Romanowsky-type stain. Peripheral blood smear: 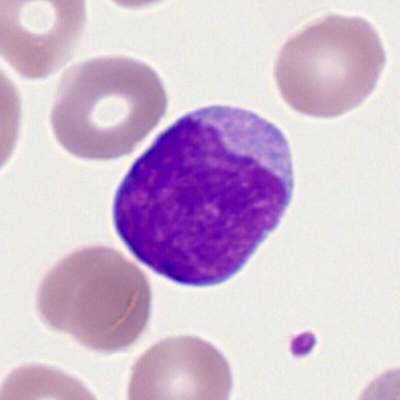
Impression — myeloid blast.